Single-cell crop. Bone marrow smear:
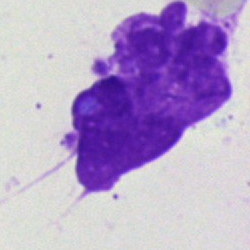
The cell shown is an artifact.